Bone marrow smear; May-Grünwald-Giemsa/Pappenheim stain.
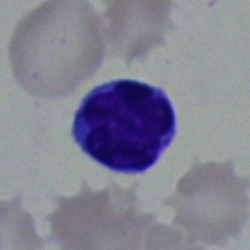

A lymphocyte.